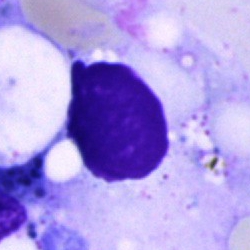 Q: What is shown here?
A: This is an artefact.